Bone marrow smear: 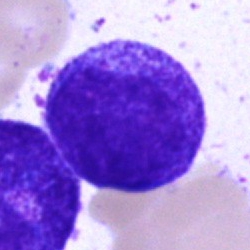
{"cell_type": "promyelocyte"}